250 by 250 pixels; 40× objective, oil immersion; bone marrow smear:
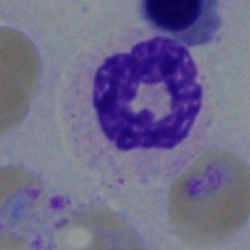 Cell at the center identified as a polymorphonuclear neutrophil.